Bone marrow aspirate smear; May-Grünwald-Giemsa stain: 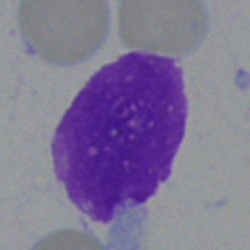
{"cell_type": "artefact"}